250×250 px. Bone marrow smear
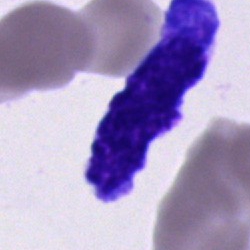 Q: What type of cell is this?
A: This is an unidentifiable cell.